Bone marrow aspirate smear; MGG-stained.
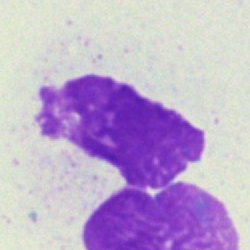 An artefact.